Bone marrow aspirate smear.
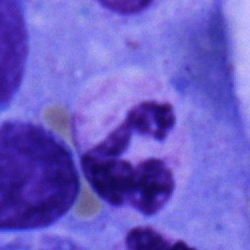

Specimen: bone marrow aspirate smear.
Classification: segmented neutrophil.
Lineage: myeloid.